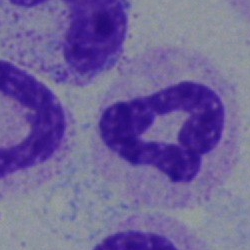Specimen: bone marrow aspirate smear.
Morphological class: segmented neutrophil.